250×250 px. Bone marrow smear
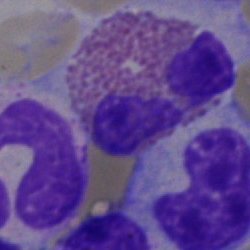

Morphological class — eosinophil.